Bone marrow aspirate smear · image size 250×250.
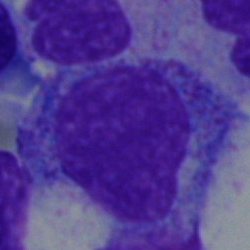

Cell at the center identified as a promyelocyte.